Bone marrow aspirate smear.
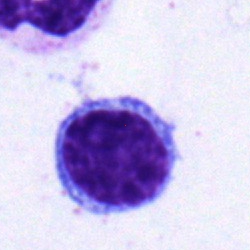Cell at the center identified as a lymphocyte.